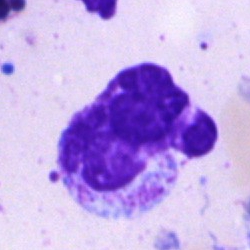 {"cell_type": "artefact"}